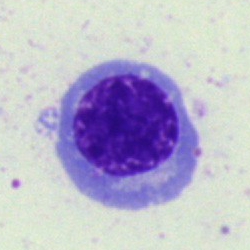
Cell = normoblast.